250×250 px; 40× oil immersion; bone marrow smear — 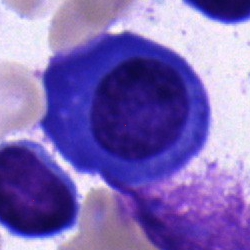
A plasma cell.